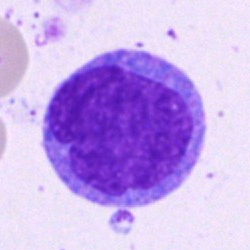

Specimen: bone marrow aspirate smear.
Cell type: neutrophil (band).
Lineage: myeloid.